Bone marrow aspirate smear:
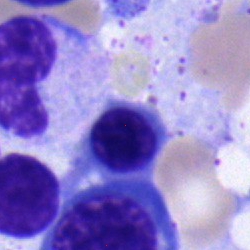

Morphology consistent with a normoblast.